Peripheral blood smear. Image size 400×400 — 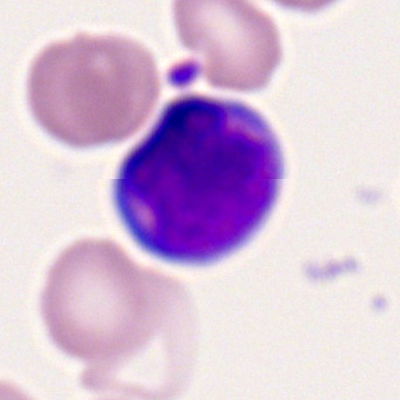
Cell: myeloid blast.